Brightfield, 40× oil-immersion objective; bone marrow smear — 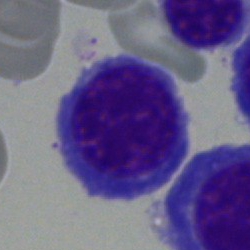 The cell is normoblast.